Single-cell crop · peripheral blood film · 400 by 400 pixels
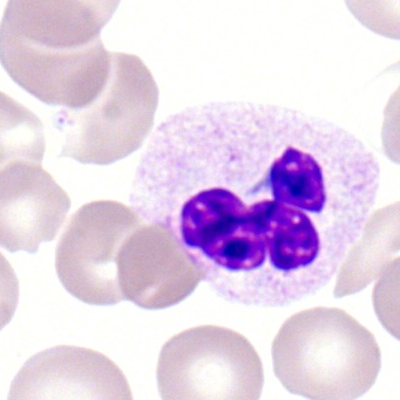
The cell type is polymorphonuclear neutrophil.